Brightfield microscopy, 40× oil immersion; bone marrow aspirate smear: 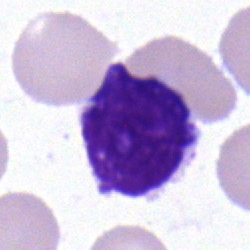 Morphological class: lymphocyte.